Romanowsky-type stain. Single-cell crop. Peripheral blood film — 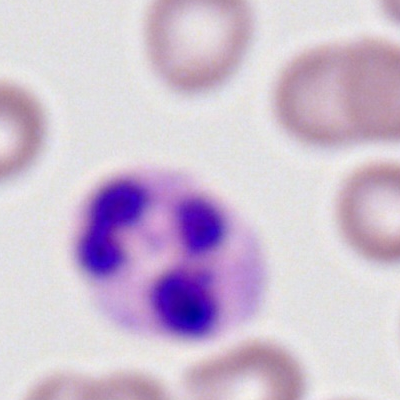 Morphology consistent with a polymorphonuclear neutrophil.